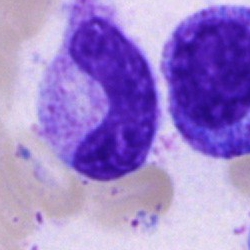

A band neutrophil.